Bone marrow smear. MGG-stained:
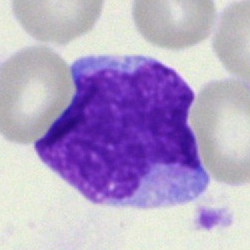
A blast.